Bone marrow smear: 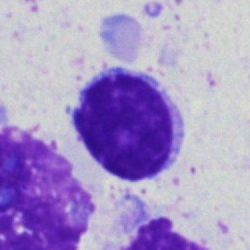Q: What type of cell is this?
A: This is a lymphocyte.